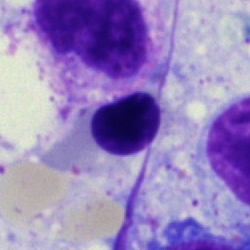
Bone marrow smear showing an erythroblast.